40× oil immersion. 250×250. Bone marrow aspirate smear.
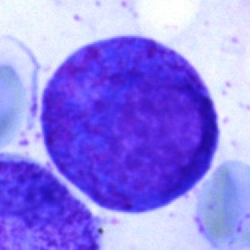

{"cell_type": "promyelocyte"}